250×250; bone marrow aspirate smear; brightfield, 40× oil-immersion objective.
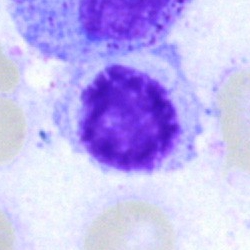A lymphocyte.